Bone marrow aspirate smear.
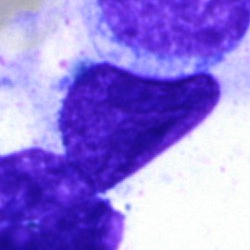Cell at the center identified as an artefact.